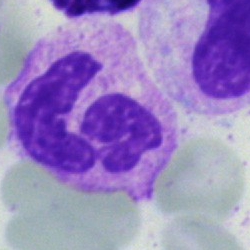 Classification = polymorphonuclear neutrophil.